Bone marrow aspirate smear — 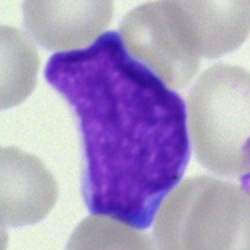
Morphology consistent with a blast.